40× oil immersion; cropped around one cell; bone marrow smear.
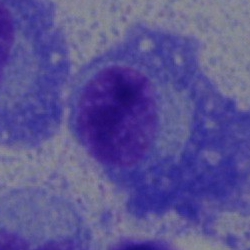
{"cell_type": "plasma cell", "lineage": "lymphoid"}